Bone marrow smear:
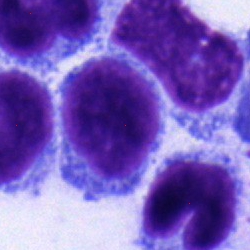
Classification: lymphocyte.